Field centered on one cell. Pappenheim-stained. Bone marrow aspirate smear
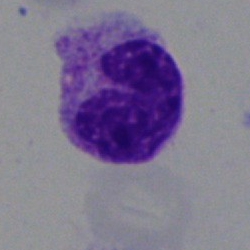Cell type: stab cell.